Cropped around one cell; bone marrow smear; MGG-stained:
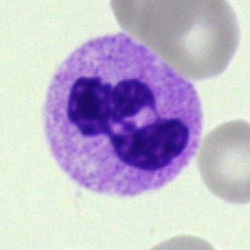

The morphological class is neutrophil (segmented).